Bone marrow aspirate smear · Pappenheim-stained.
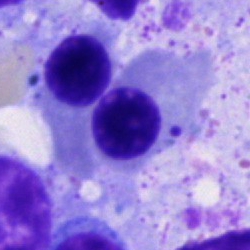A nucleated red cell.